Field centered on one cell; peripheral blood film:
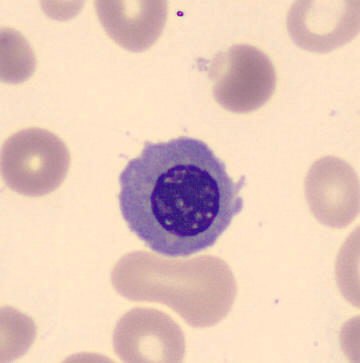

Q: What is this?
A: A nucleated red cell.